Bone marrow aspirate smear
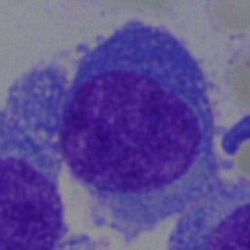
This is a plasmacyte.